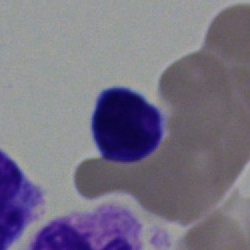

Cell at the center identified as a lymphocyte.